Bone marrow aspirate smear. Cropped around one cell:
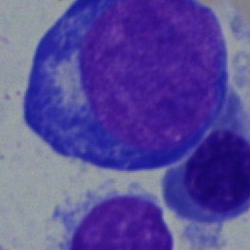
Morphological class = pronormoblast.